100× objective, oil immersion; peripheral blood film; 400×400 px
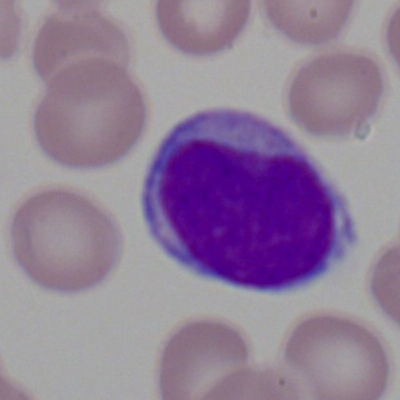Q: What type of cell is this?
A: A myeloid blast.